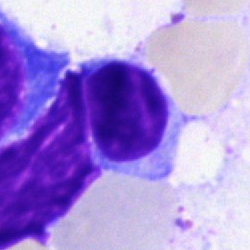
The classification is lymphocyte.